Bone marrow aspirate smear: 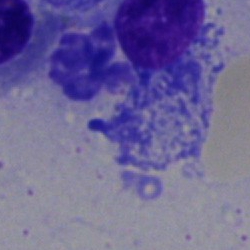An artifact.